40× oil immersion. Bone marrow aspirate smear — 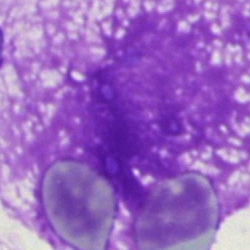
Cell type: artefact.